Bone marrow aspirate smear.
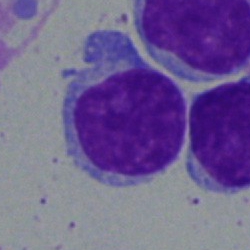Lymphocyte.